Bone marrow aspirate smear; May-Grünwald-Giemsa/Pappenheim stain — 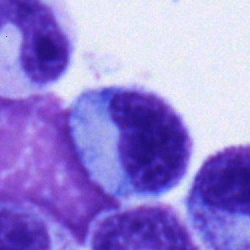
Q: Identify the cell.
A: A metamyelocyte.